Bone marrow smear. 250 by 250 pixels. MGG-stained:
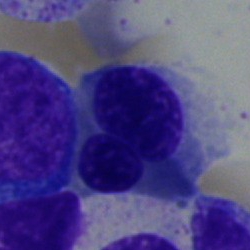
Impression — nucleated red blood cell.